Bone marrow aspirate smear
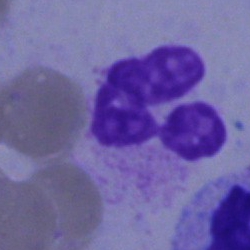

Cell type: polymorphonuclear neutrophil.